May-Grünwald-Giemsa stain; bone marrow smear; 250×250 — 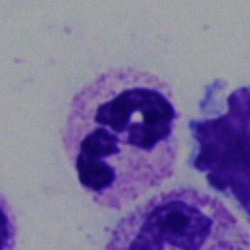

Q: What cell is this?
A: It is a neutrophil (segmented).